Bone marrow aspirate smear · May-Grünwald-Giemsa stain
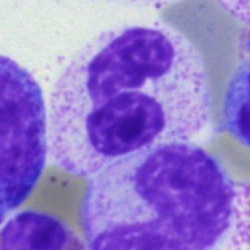
Cell type = neutrophil (segmented).